Bone marrow aspirate smear:
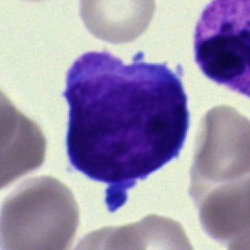

Q: Which cell type is shown here?
A: Blast.